250×250. Bone marrow aspirate smear.
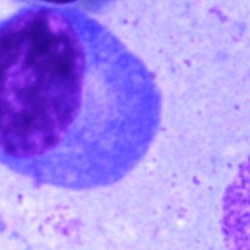
Specimen: bone marrow aspirate smear.
Morphological class: plasma cell.